Cell of interest centered in the field; bone marrow smear; 40× objective, oil immersion
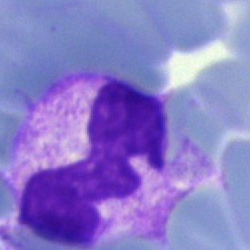

Specimen: bone marrow aspirate smear.
Classification: segmented neutrophil.
Lineage: myeloid.